Bone marrow smear: 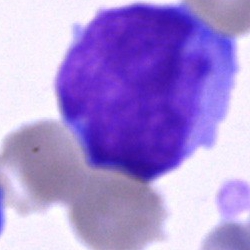

Impression — blast.